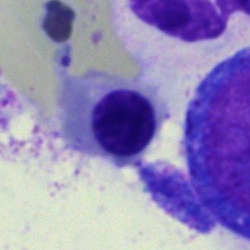 Cell at the center identified as a normoblast.